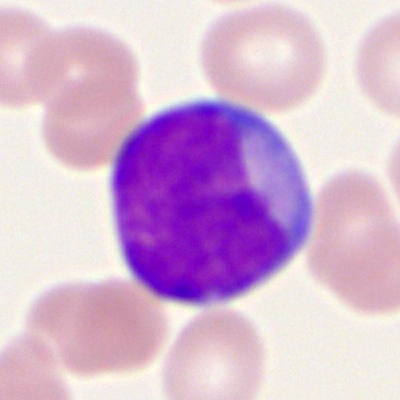
Peripheral blood film, cell at the center — myeloblast.